Bone marrow aspirate smear. MGG-stained — 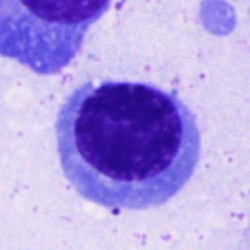 Morphology consistent with a nucleated red blood cell.